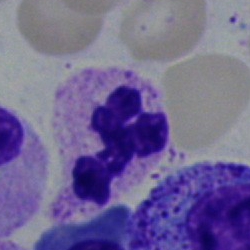

A polymorphonuclear neutrophil on a bone marrow smear.